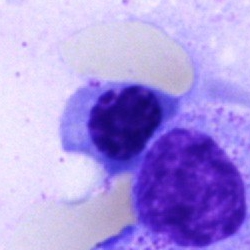
A nucleated red cell on a bone marrow smear.